Bone marrow smear.
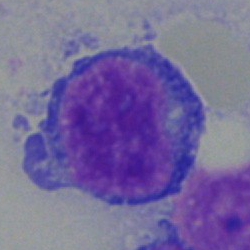
This is a proerythroblast.